250×250. Bone marrow aspirate smear: 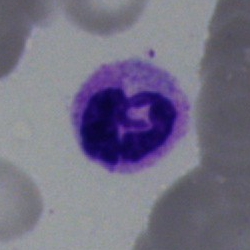
Morphology consistent with a polymorphonuclear neutrophil.